Bone marrow smear
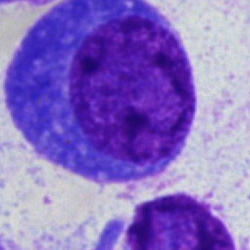The cell shown is a plasmacyte.